Bone marrow smear — 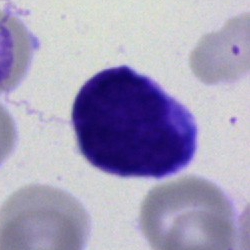

Showing a blast cell.